Bone marrow smear · cell of interest centered in the field.
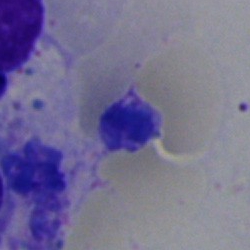Cell type: artefact.